Bone marrow aspirate smear
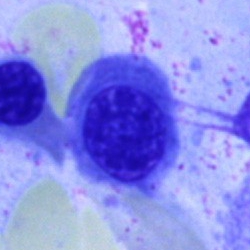 Specimen: bone marrow aspirate smear.
Cell: nucleated red cell.